Bone marrow smear
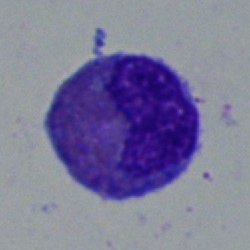
Eosinophilic granulocyte.